Bone marrow aspirate smear · image size 250×250:
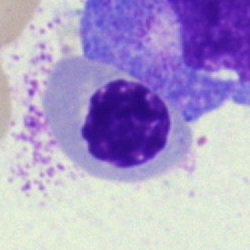Specimen: bone marrow aspirate smear.
Cell: nucleated red cell.
Lineage: erythroid.